Bone marrow smear · brightfield microscopy, 40× oil immersion.
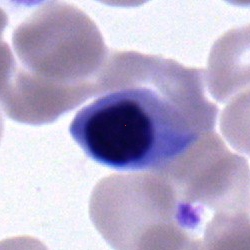This is a normoblast.